Bone marrow smear — 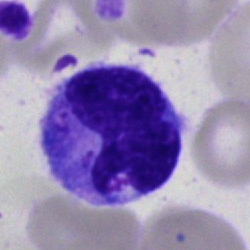

The cell type is monocyte.